Image size 250×250 · bone marrow smear · single-cell crop — 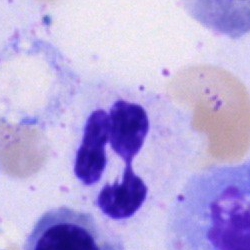
A neutrophil (segmented).